Bone marrow smear · brightfield microscopy, 40× oil immersion
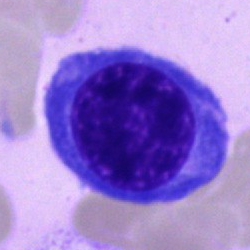 Morphology consistent with an erythroblast.